Bone marrow aspirate smear; Pappenheim-stained
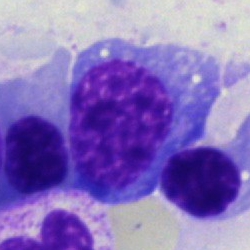

Showing a nucleated red cell.